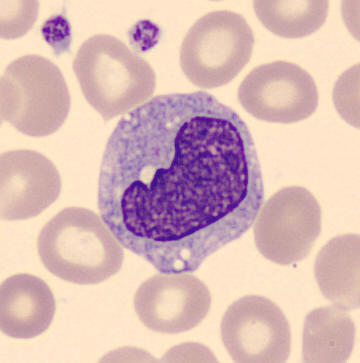

Q: Identify the cell.
A: Monocyte.